Brightfield microscopy, 40× oil immersion · bone marrow aspirate smear: 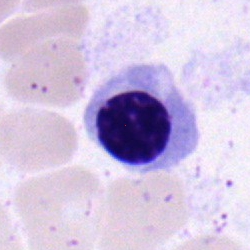 A nucleated red blood cell.